Bone marrow smear:
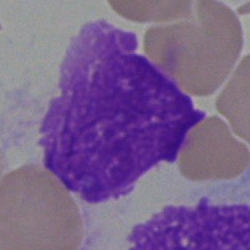Artifact.